Pappenheim-stained. Bone marrow aspirate smear
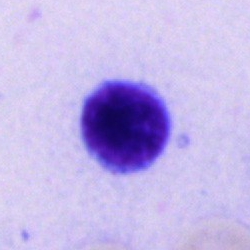 Classification: lymphocyte.